Peripheral blood film · cell of interest centered in the field · image size 400×400 — 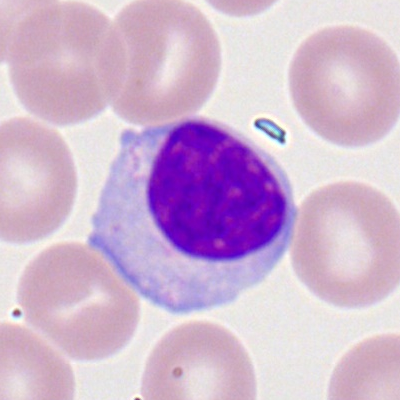

This is a typical lymphocyte.